Brightfield microscopy, 40× oil immersion · bone marrow aspirate smear
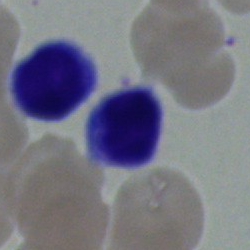 Cell at the center identified as a lymphocyte.